Bone marrow aspirate smear
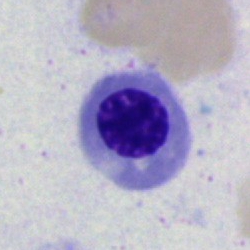 Cell type = erythroblast.